Bone marrow smear
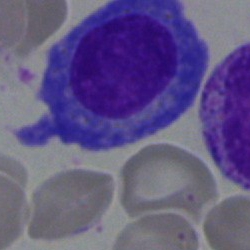Classification: plasma cell.